Bone marrow aspirate smear · 250 by 250 pixels: 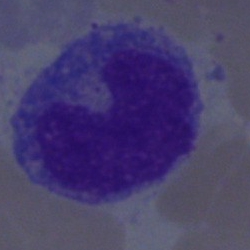

Morphology → promyelocyte.